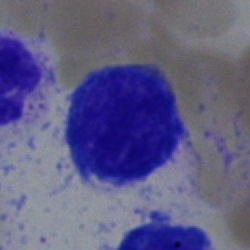 This is a normoblast.